250×250 px; bone marrow aspirate smear.
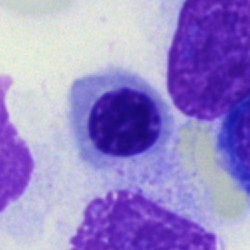Erythroblast.